Bone marrow aspirate smear; single-cell crop; Pappenheim-stained.
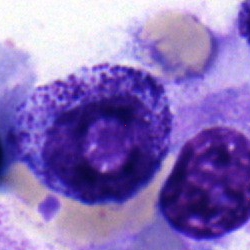 A progranulocyte.